Bone marrow aspirate smear.
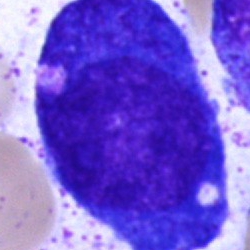 Q: Identify the cell.
A: This is a promyelocyte.